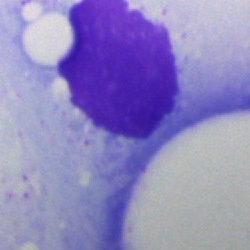

Q: What is shown here?
A: This is an artifact.